Bone marrow aspirate smear: 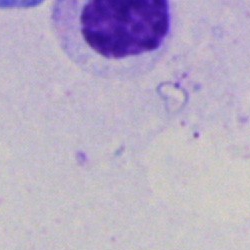Cell at the center identified as an artefact.